Bone marrow aspirate smear: 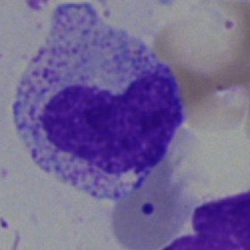

The cell shown is a metamyelocyte.